Bone marrow smear
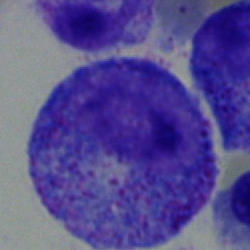Q: What type of cell is this?
A: Progranulocyte.